Peripheral blood film:
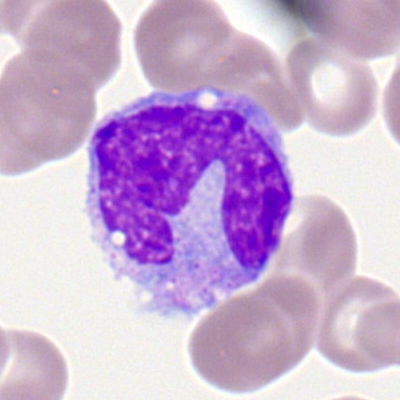
Q: Identify the cell.
A: A monocyte.